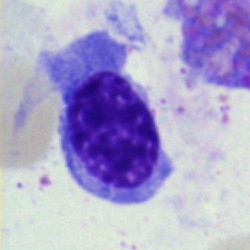 Impression — lymphocyte.